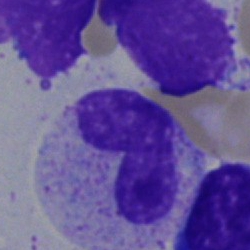 Cell type = stab cell.